May-Grünwald-Giemsa stain · bone marrow aspirate smear.
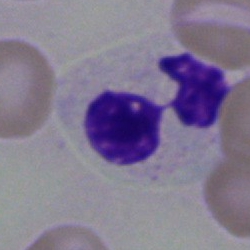 Neutrophil (segmented).